Bone marrow aspirate smear — 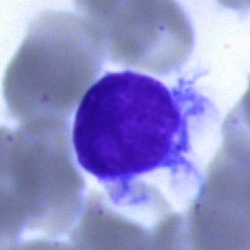
Impression → hairy cell.